Bone marrow smear
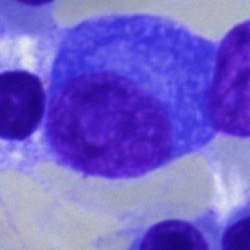{"cell_type": "plasma cell", "lineage": "lymphoid"}